Bone marrow aspirate smear.
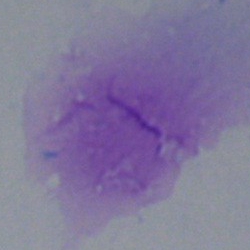

Cell type: artefact.